Peripheral blood film; cropped around one cell; Romanowsky-stained.
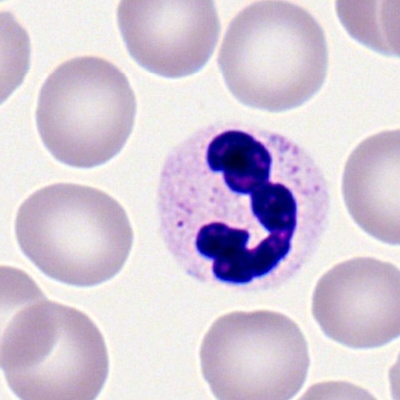
Morphological class: segmented neutrophil.